Image size 250×250. MGG-stained. Bone marrow smear: 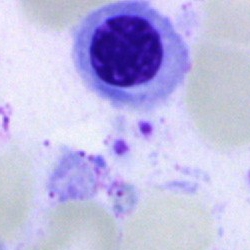 Normoblast.